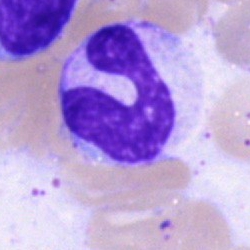
Classification: neutrophil (band).